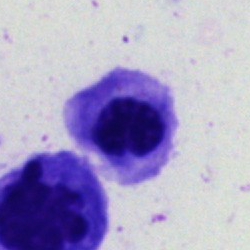

{"cell_type": "normoblast"}